Romanowsky stain. Peripheral blood smear — 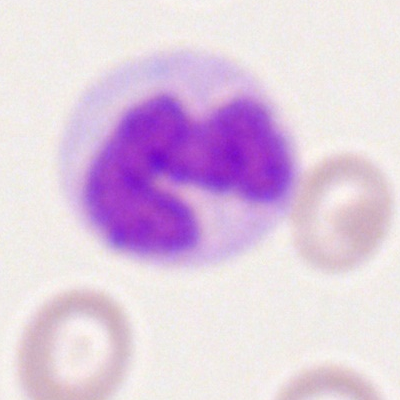
Morphology consistent with a monocyte.